Bone marrow smear; single-cell crop; May-Grünwald-Giemsa/Pappenheim stain — 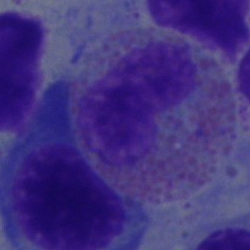
The cell is eosinophilic granulocyte.